250×250 px. Bone marrow aspirate smear:
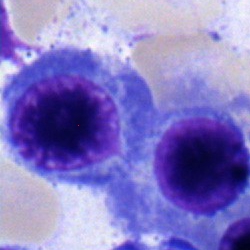

{"cell_type": "nucleated red blood cell", "lineage": "erythroid"}